Peripheral blood smear.
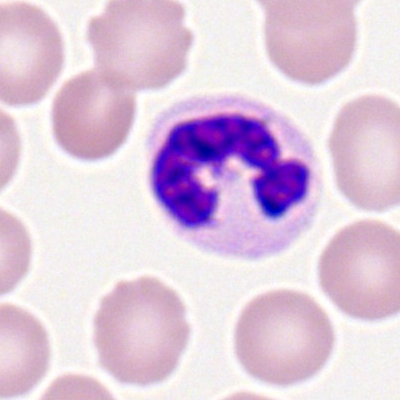 Q: Identify the cell.
A: Neutrophil (segmented).